Bone marrow aspirate smear · MGG-stained · 250×250: 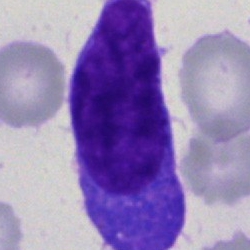Specimen: bone marrow smear.
Cell: blast cell.